Bone marrow aspirate smear. Cell of interest centered in the field. 250×250
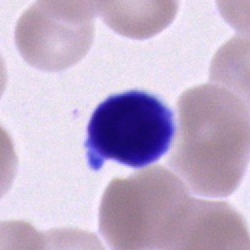

Cell at the center identified as a lymphocyte.